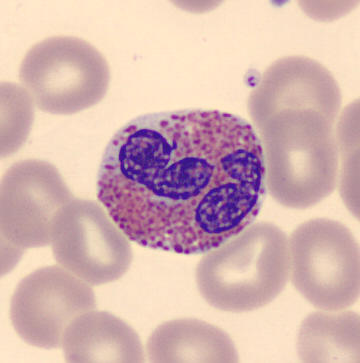

This is an eosinophilic granulocyte.
Preparation: Peripheral blood smear; cropped around one cell.